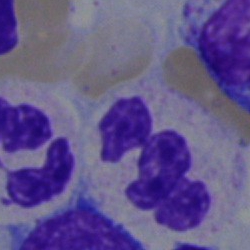Bone marrow smear showing a polymorphonuclear neutrophil.